40× oil immersion; bone marrow aspirate smear; May-Grünwald-Giemsa/Pappenheim stain.
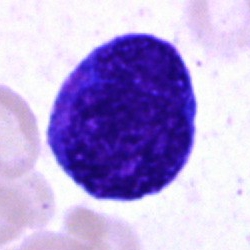Cell type — blast.